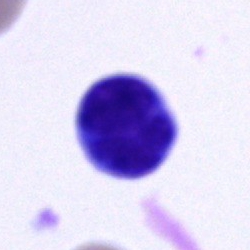
{"cell_type": "blast"}